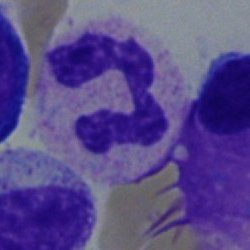 Classification = polymorphonuclear neutrophil.